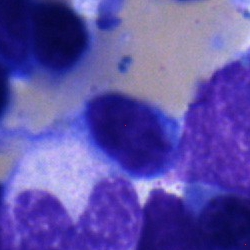 Classification: lymphocyte.